Bone marrow aspirate smear.
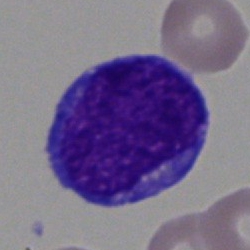

Blast.